Bone marrow aspirate smear; May-Grünwald-Giemsa stain — 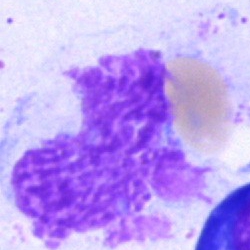
Specimen: bone marrow smear.
Morphological class: artefact.